250×250 · bone marrow aspirate smear.
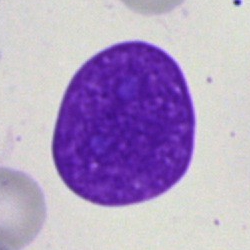

Morphological class: artifact.